250×250. Bone marrow smear: 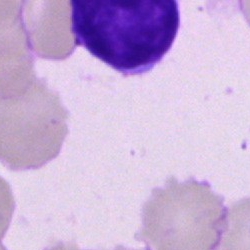 Showing a lymphocyte.